Bone marrow aspirate smear
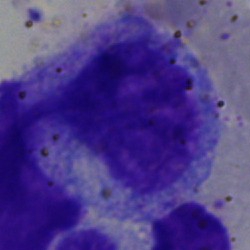
Q: Which cell type is shown here?
A: Myelocyte.